Bone marrow smear:
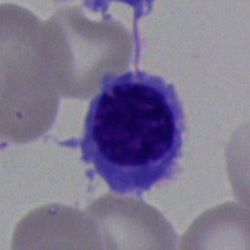
An erythroblast.